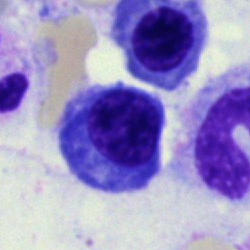 A normoblast on a bone marrow smear.